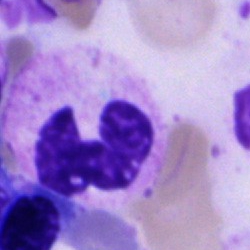
Neutrophil (segmented).